Bone marrow smear — 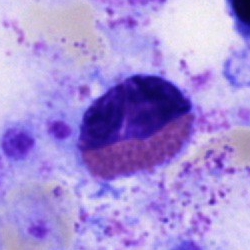

The morphological class is eosinophilic granulocyte.